Brightfield microscopy, 40× oil immersion · bone marrow smear: 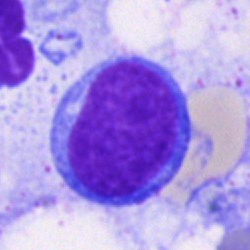
This is a blast cell.